Pappenheim-stained. Bone marrow aspirate smear: 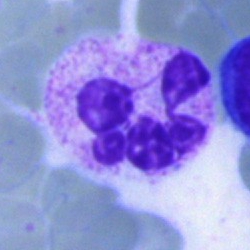

Morphology consistent with a polymorphonuclear neutrophil.